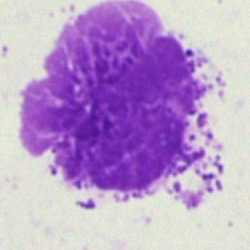
Impression — artifact.